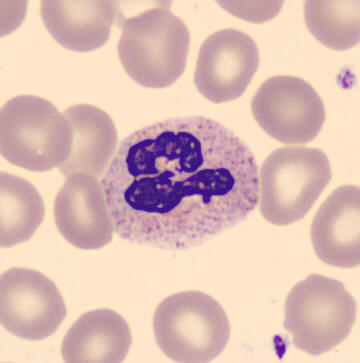

The cell shown is a segmented neutrophil.